Bone marrow aspirate smear · MGG-stained: 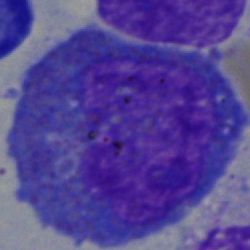Morphology → promyelocyte.